Bone marrow smear; 250×250; 40× objective, oil immersion:
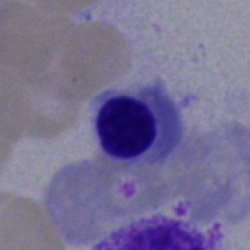Showing a nucleated red blood cell.